Bone marrow aspirate smear; 40× objective, oil immersion — 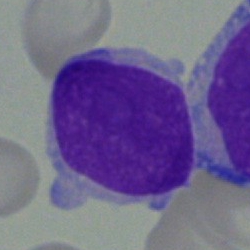The classification is blast cell.